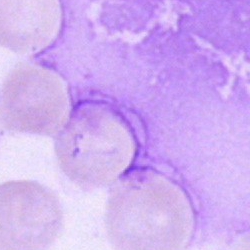
Classification: artifact.